250×250 px · cell of interest centered in the field · bone marrow aspirate smear — 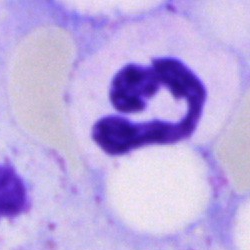 The cell shown is a neutrophil (segmented).